Bone marrow smear.
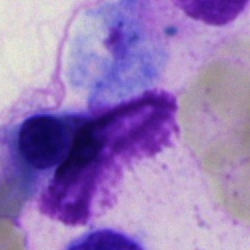 The cell is artifact.